Bone marrow smear · image size 250×250.
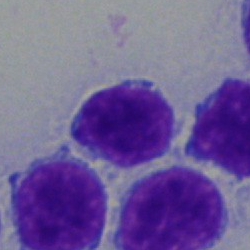 Morphology consistent with a lymphocyte.